Bone marrow smear — 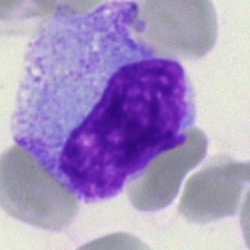

Morphology consistent with a promyelocyte.